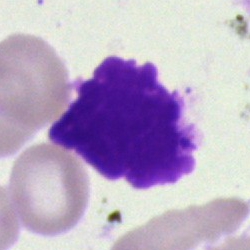

An artifact.